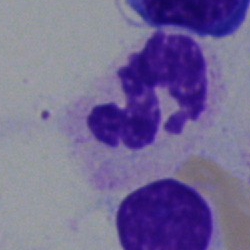 Morphology → polymorphonuclear neutrophil.